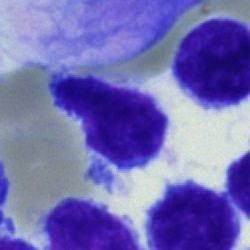

Q: Which cell type is shown here?
A: A lymphocyte.